Peripheral blood smear · image size 400×400.
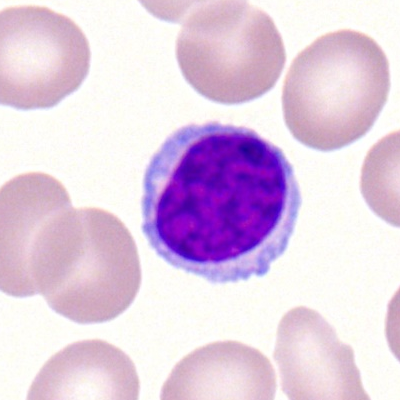
A typical lymphocyte.